Bone marrow aspirate smear. Cell of interest centered in the field. Brightfield microscopy, 40× oil immersion
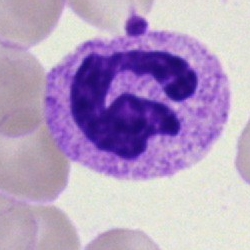 Classification — neutrophil (segmented).